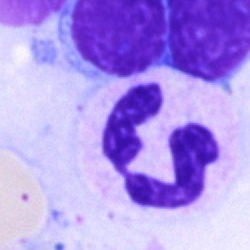 {"cell_type": "neutrophil (segmented)", "lineage": "myeloid"}